Bone marrow smear · 250×250 px · 40× oil immersion
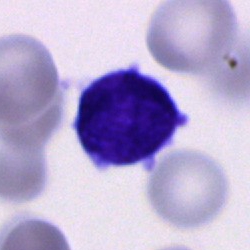 Blast cell.